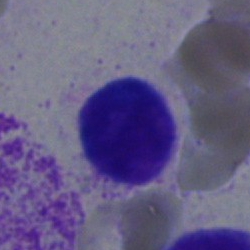 {"cell_type": "lymphocyte", "lineage": "lymphoid"}